Bone marrow smear · image size 250×250 · single-cell crop — 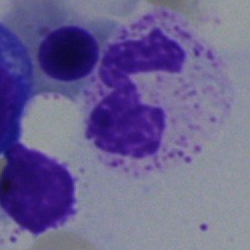
Specimen: bone marrow smear.
Cell type: neutrophil (segmented).
Lineage: myeloid.